Bone marrow aspirate smear — 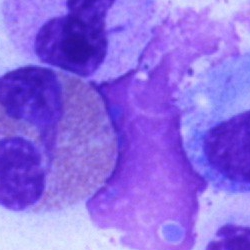Cell at the center identified as an artifact.